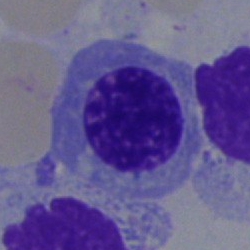
Specimen: bone marrow smear.
Classification: nucleated red blood cell.